Field centered on one cell. Bone marrow smear:
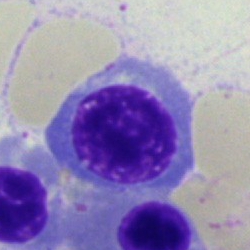

Q: Which cell type is shown here?
A: It is an erythroblast.